Bone marrow smear — 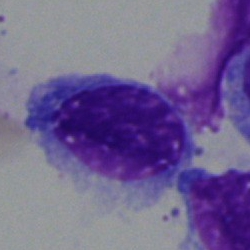 This is a nucleated red cell.